40× objective, oil immersion · bone marrow smear:
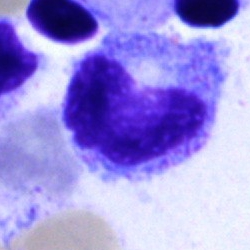

Cell type — metamyelocyte.